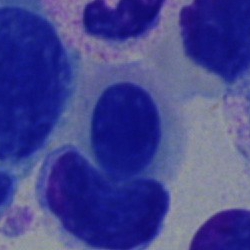

Morphology → erythroblast.